Bone marrow smear. Image size 250×250. Single-cell crop: 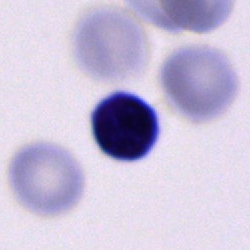 Morphology → unidentifiable cell.